Bone marrow smear. 250 by 250 pixels — 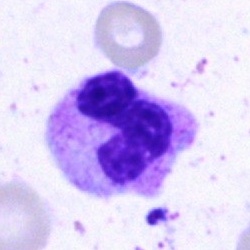Showing a segmented neutrophil.